Bone marrow aspirate smear:
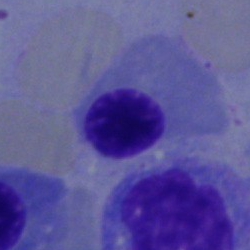
A nucleated red cell.